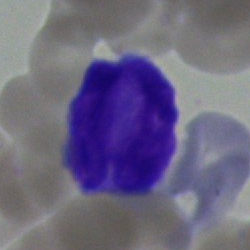Cell type — blast.